Bone marrow aspirate smear; field centered on one cell.
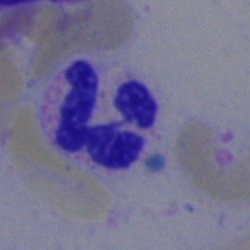Cell — neutrophil (segmented).